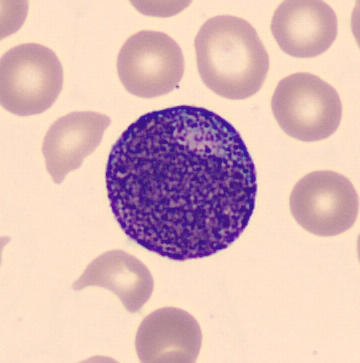

The cell type is promyelocyte.